Brightfield microscopy, 40× oil immersion · bone marrow aspirate smear: 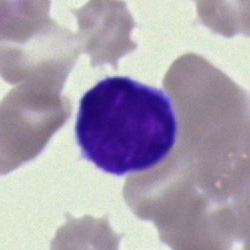Q: What is shown here?
A: An artefact.